Bone marrow aspirate smear
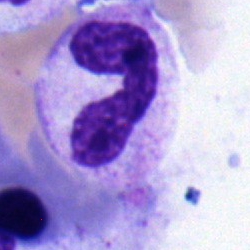
Neutrophil (band).